Bone marrow smear: 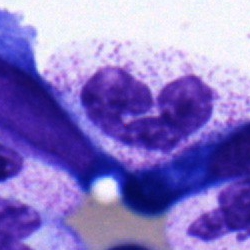
Cell type = neutrophil (segmented).